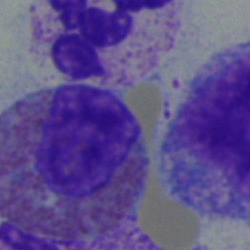
Specimen: bone marrow smear.
Morphological class: eosinophil.